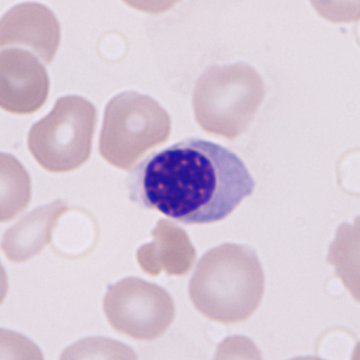
Morphology consistent with an erythroblast.